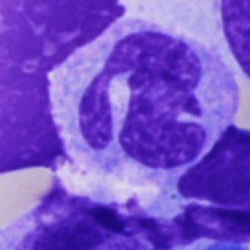The cell type is monocyte.